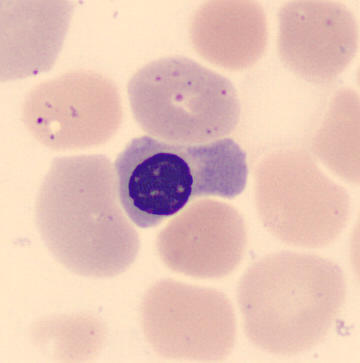Image: Automated cell imaging (CellaVision DM96); peripheral blood film.

Cell type: normoblast.